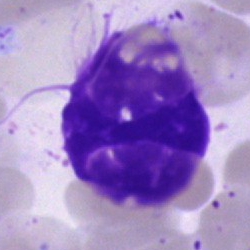 Morphology → artifact.